Peripheral blood smear.
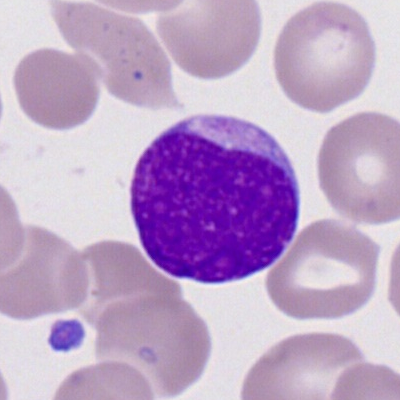 Cell type: myeloblast.